Image size 250×250. Bone marrow smear:
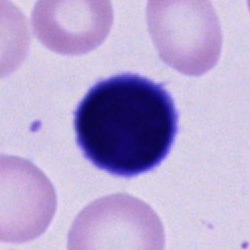
{"cell_type": "unidentifiable cell"}